Bone marrow aspirate smear.
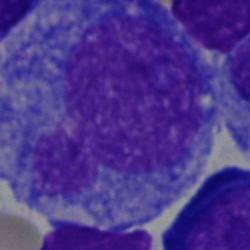 This is a monocyte.